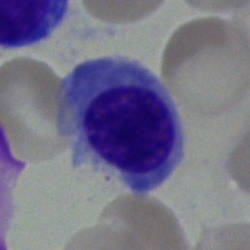 Bone marrow aspirate smear, cell at the center — nucleated red blood cell.